250 by 250 pixels · bone marrow aspirate smear · single-cell crop:
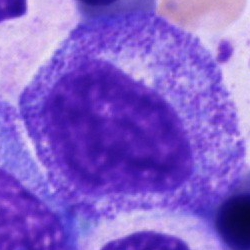 Progranulocyte.